Bone marrow smear:
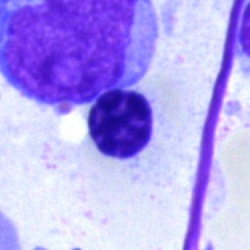

Showing a nucleated red cell.